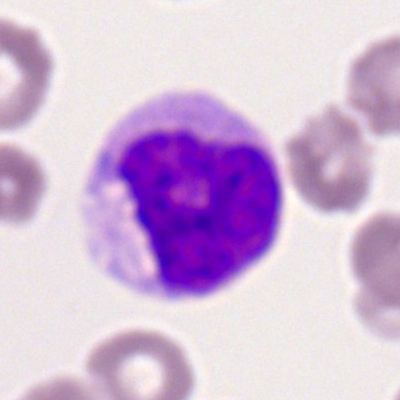Cell — monocyte.